250 by 250 pixels · bone marrow aspirate smear.
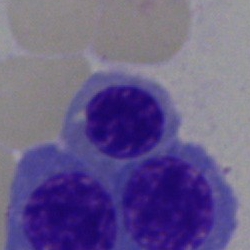 Nucleated red blood cell.